Bone marrow smear — 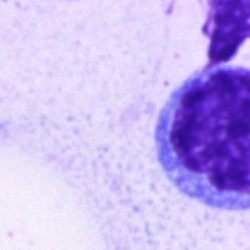

Classification — blast.